Bone marrow smear · May-Grünwald-Giemsa stain.
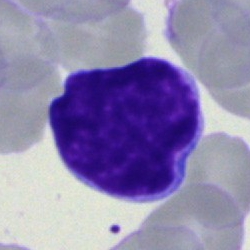 Cell at the center identified as a lymphocyte.